Bone marrow smear.
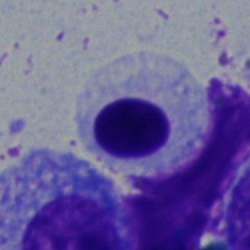Cell at the center identified as a normoblast.